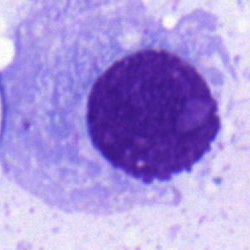 Impression → plasma cell.